Peripheral blood smear — 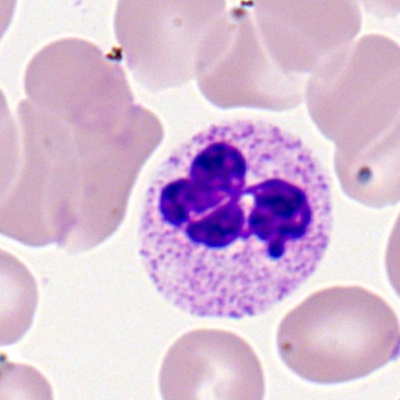
Cell = polymorphonuclear neutrophil.